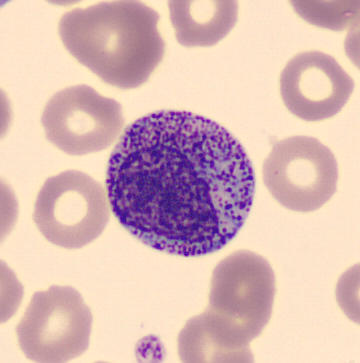Imaged on a CellaVision DM96 analyser; peripheral blood smear.

Q: What is the morphological classification of this cell?
A: A myelocyte.